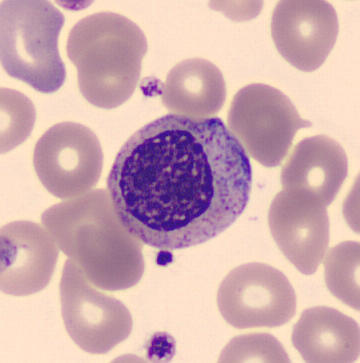
Preparation: Peripheral blood film; MGG stain; 360 by 363 pixels.
Cell at the center identified as a myelocyte.